Bone marrow smear:
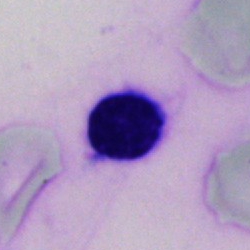Cell — lymphocyte.